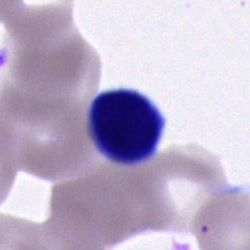Cell: lymphocyte.